Single-cell crop. Bone marrow smear. MGG-stained:
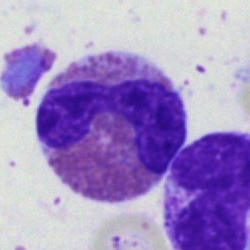
Specimen: bone marrow aspirate smear.
Cell: eosinophil.